Peripheral blood film — 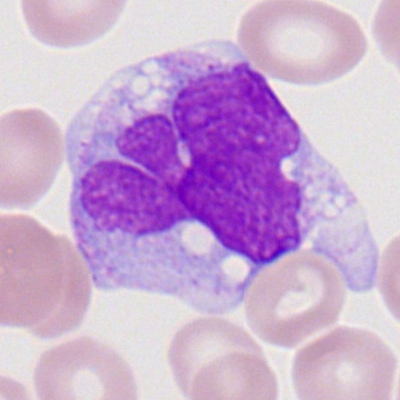
Cell: monocyte.